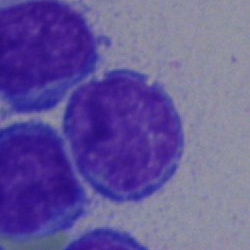A lymphocyte on a bone marrow smear.